Bone marrow smear: 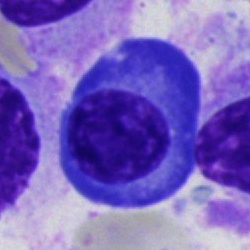

Q: What cell is this?
A: It is a plasmacyte.